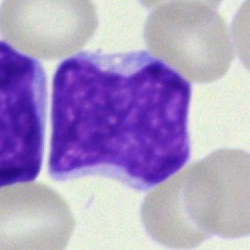 This is a blast.